Bone marrow aspirate smear; Pappenheim-stained: 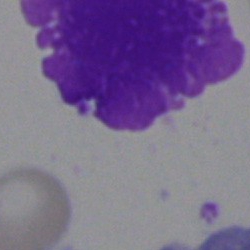 Specimen: bone marrow aspirate smear.
Cell type: artifact.